Bone marrow aspirate smear — 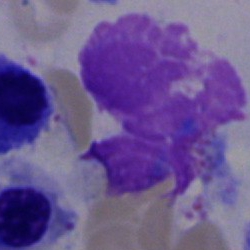This is an artefact.